Bone marrow smear:
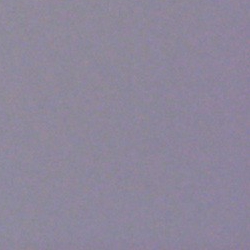 Morphology consistent with an artefact.